Bone marrow aspirate smear
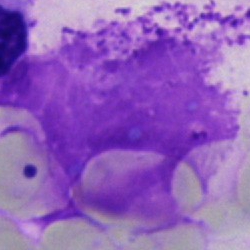Q: What is shown here?
A: Artefact.